Peripheral blood smear
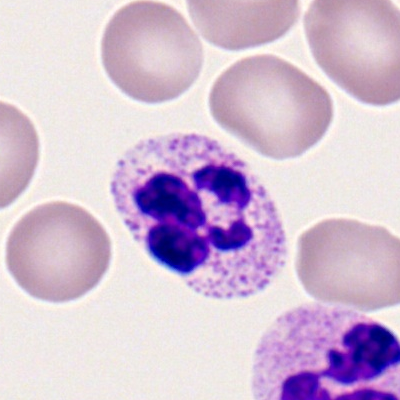

Segmented neutrophil.